MGG-stained · bone marrow aspirate smear · brightfield microscopy, 40× oil immersion.
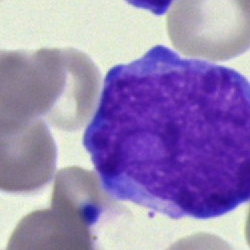
Morphological class: blast.